Peripheral blood smear:
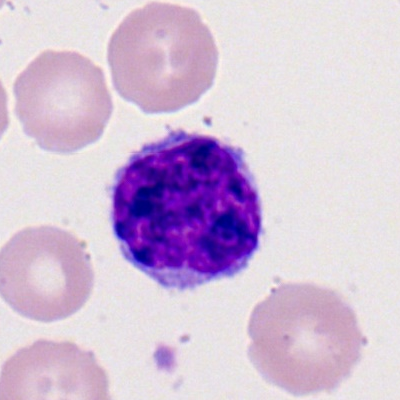 Morphology → typical lymphocyte.